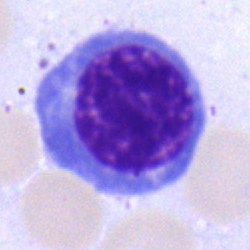 Q: What is the morphological classification of this cell?
A: It is a nucleated red blood cell.